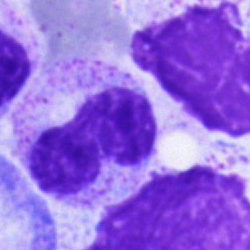The cell type is polymorphonuclear neutrophil.